Bone marrow aspirate smear · brightfield microscopy, 40× oil immersion · 250 by 250 pixels.
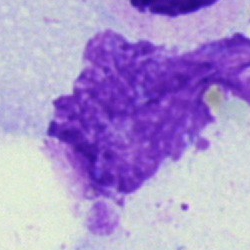

Cell type = artifact.